Bone marrow aspirate smear — 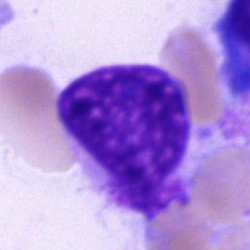

Q: What is shown here?
A: Artifact.